Bone marrow smear
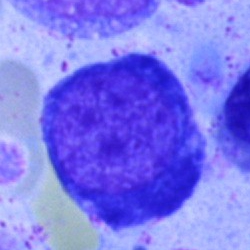This is a nucleated red blood cell.